Brightfield, 40× oil-immersion objective. Bone marrow aspirate smear — 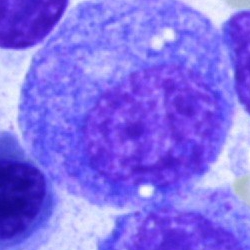Promyelocyte.